Bone marrow aspirate smear · cell of interest centered in the field:
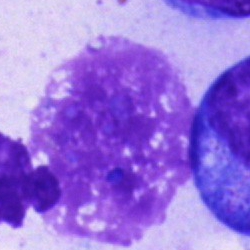
Specimen: bone marrow smear.
Cell: artefact.